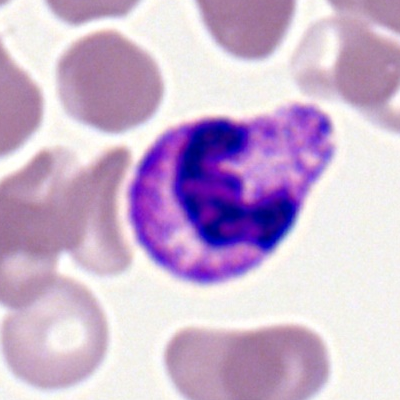 Morphological class — neutrophil (segmented).